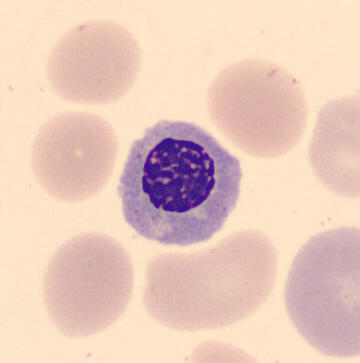 Image: Peripheral blood smear. Classification — nucleated red blood cell.